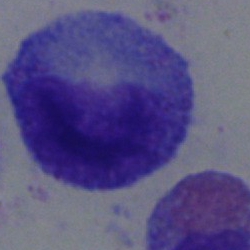
{"cell_type": "progranulocyte", "lineage": "myeloid"}